Bone marrow smear: 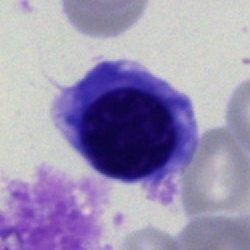 Specimen: bone marrow aspirate smear.
Cell type: nucleated red cell.